Peripheral blood smear · imaged on a CellaVision DM96 analyser — 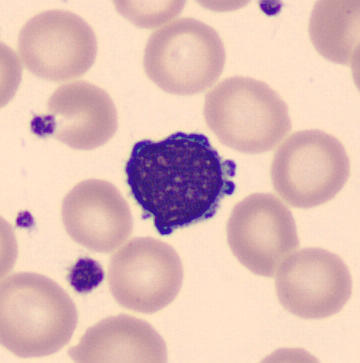 {"cell_type": "lymphocyte"}